100× objective, oil immersion · peripheral blood film · 400×400 px: 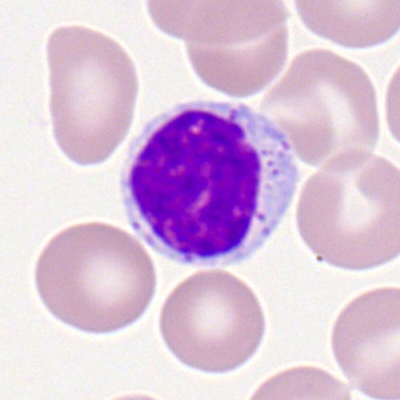 Morphology → typical lymphocyte.